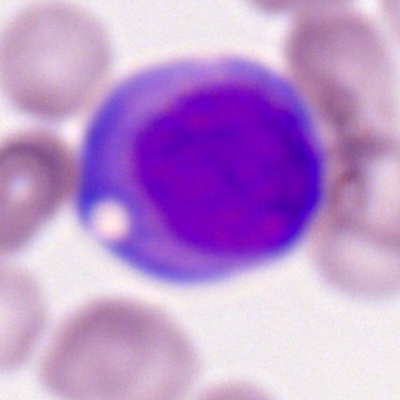 Cell: myeloid blast.